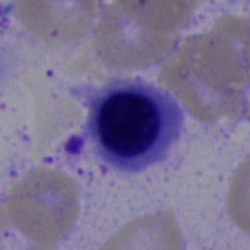

Morphological class = nucleated red blood cell.